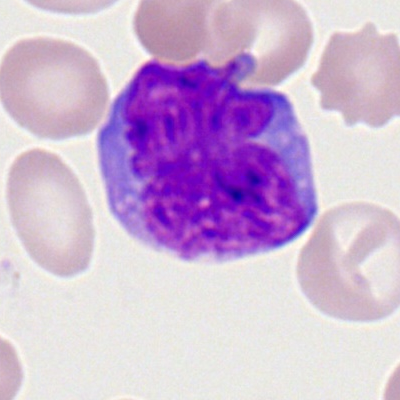 Q: What is the morphological classification of this cell?
A: Myeloblast.